Bone marrow aspirate smear:
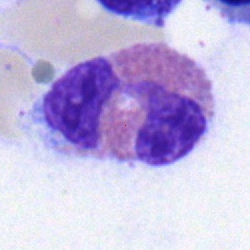

Morphology — eosinophilic granulocyte.